Bone marrow smear:
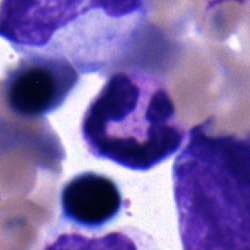Stab cell.